Image size 250×250; bone marrow smear: 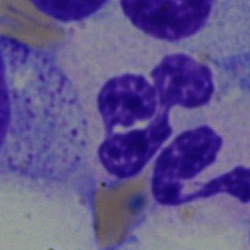

Cell at the center identified as a segmented neutrophil.